Brightfield microscopy, 40× oil immersion. Bone marrow aspirate smear: 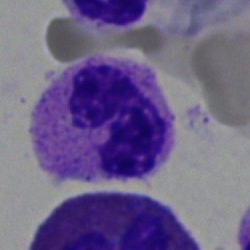Specimen: bone marrow smear.
Cell type: neutrophil (segmented).
Lineage: myeloid.